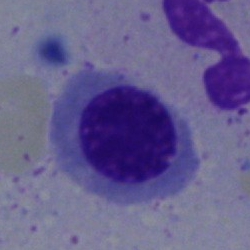 An erythroblast on a bone marrow smear.